Bone marrow aspirate smear
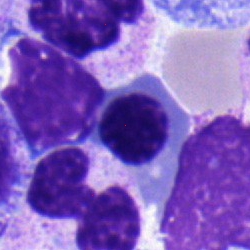
Classification: nucleated red blood cell.